Bone marrow smear; field centered on one cell: 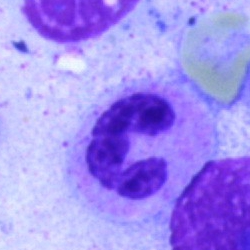

Q: Which cell type is shown here?
A: A neutrophil (segmented).